Bone marrow aspirate smear; 250×250; cropped around one cell — 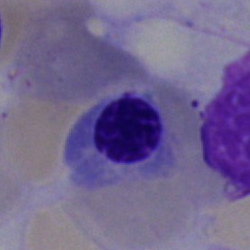
The cell type is nucleated red blood cell.